Cell of interest centered in the field · bone marrow smear.
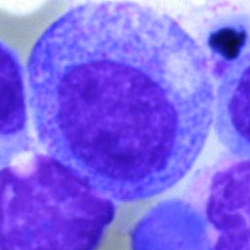{"cell_type": "promyelocyte", "lineage": "myeloid"}